Bone marrow aspirate smear
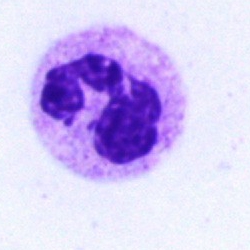
This is a segmented neutrophil.